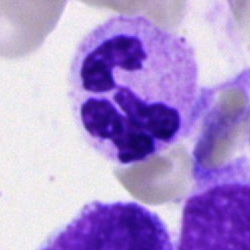The classification is segmented neutrophil.